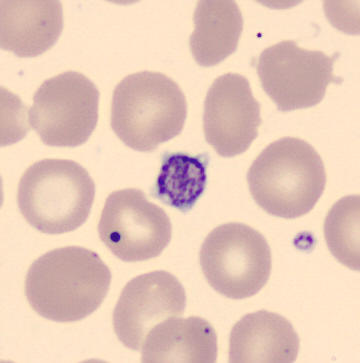

A thrombocyte on a peripheral blood smear.